Peripheral blood film · cropped around one cell: 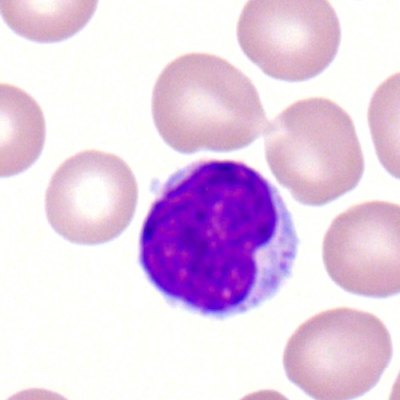Classification — lymphocyte.